Bone marrow smear:
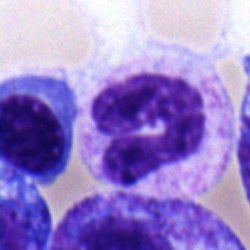

Specimen: bone marrow aspirate smear.
Morphological class: erythroblast.
Lineage: erythroid.